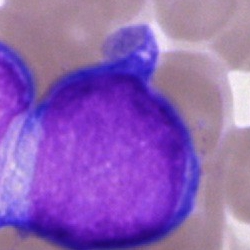Single-cell crop from a bone marrow smear: blast cell.